Cell of interest centered in the field · bone marrow smear.
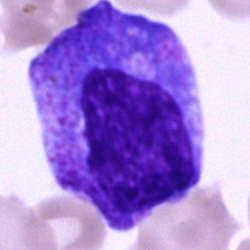
Q: What type of cell is this?
A: It is a progranulocyte.